Bone marrow aspirate smear:
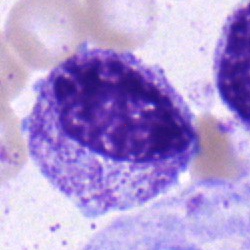 Impression → myelocyte.